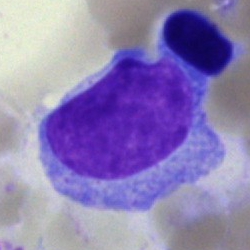
The morphological class is blast.